Single-cell crop; bone marrow smear; 250×250 px.
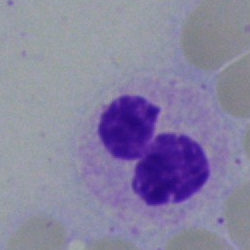A segmented neutrophil.